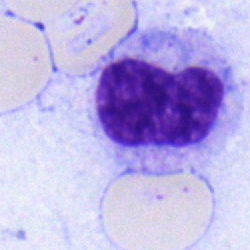
Morphology → metamyelocyte.